250 by 250 pixels · bone marrow aspirate smear · 40× oil immersion:
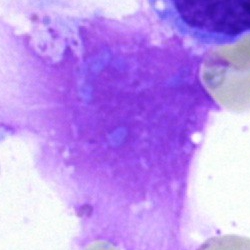Q: What is shown here?
A: Artefact.